Image size 250×250 · May-Grünwald-Giemsa/Pappenheim stain · bone marrow aspirate smear:
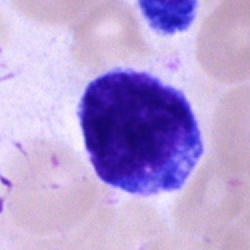 Morphology → blast cell.